May-Grünwald-Giemsa stain · bone marrow aspirate smear · field centered on one cell: 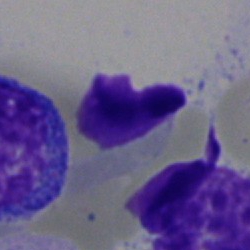
Morphology consistent with an artefact.